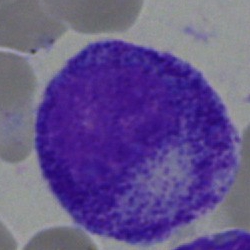Classification: myelocyte.